250×250 px · bone marrow aspirate smear · May-Grünwald-Giemsa stain:
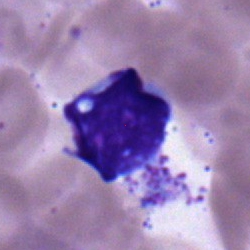

Cell type — lymphocyte.